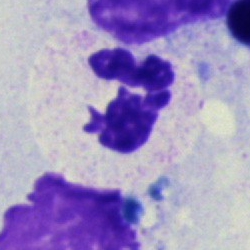
Specimen: bone marrow smear.
Classification: neutrophil (segmented).
Lineage: myeloid.